250×250 · bone marrow smear
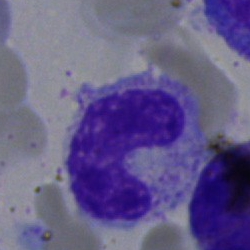 Impression — neutrophil (band).